Bone marrow smear:
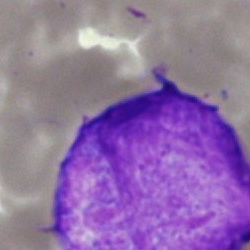 The cell shown is a blast.